Peripheral blood film.
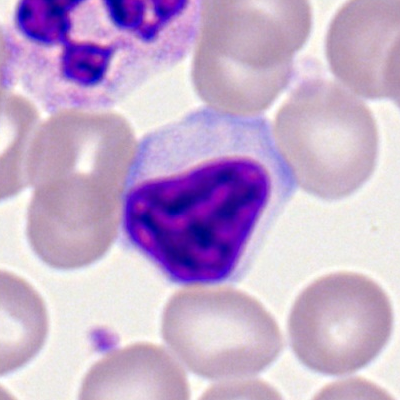 Morphology → lymphocyte.